Bone marrow smear; 250 by 250 pixels
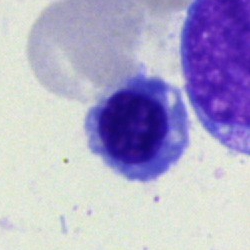

Showing an erythroblast.